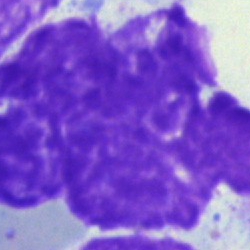

Cell at the center identified as an artifact.